40× objective, oil immersion. Cropped around one cell. Bone marrow aspirate smear.
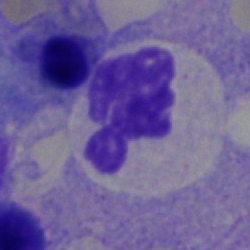Q: What type of cell is this?
A: A polymorphonuclear neutrophil.